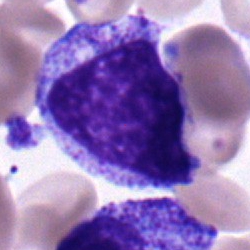 Specimen: bone marrow aspirate smear.
Cell type: progranulocyte.
Lineage: myeloid.